Peripheral blood smear: 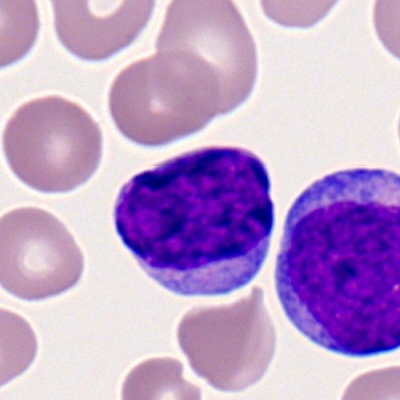 This is a myeloblast.